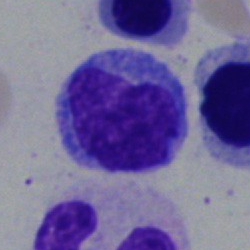

This is a monocyte.